Bone marrow smear — 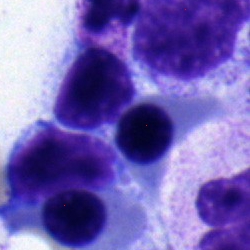
Cell type = normoblast.